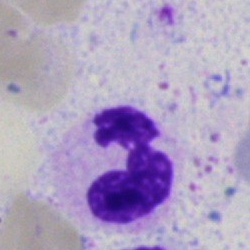 Morphology consistent with a neutrophil (segmented).